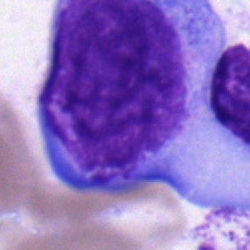 Cell type: blast.